Bone marrow aspirate smear; brightfield microscopy, 40× oil immersion:
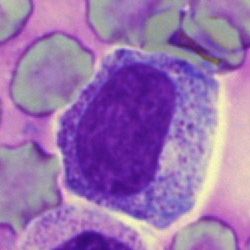 Classification: promyelocyte.